Bone marrow smear:
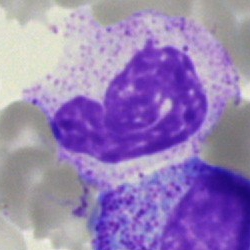Morphology consistent with a neutrophil (band).